Bone marrow smear:
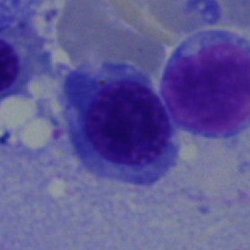

Q: What is the morphological classification of this cell?
A: A normoblast.